Brightfield, 40× oil-immersion objective; bone marrow aspirate smear — 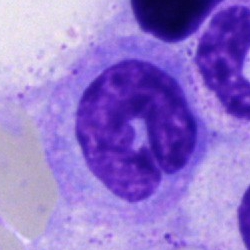The classification is monocyte.